100× oil immersion; peripheral blood film
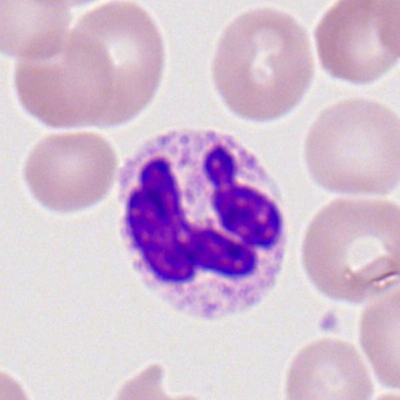 Morphological class = segmented neutrophil.